250×250. Bone marrow aspirate smear. May-Grünwald-Giemsa stain:
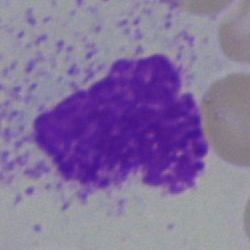Specimen: bone marrow aspirate smear.
Cell: artifact.